Bone marrow smear
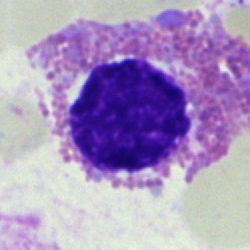

Q: What cell is this?
A: An eosinophil.